Peripheral blood smear: 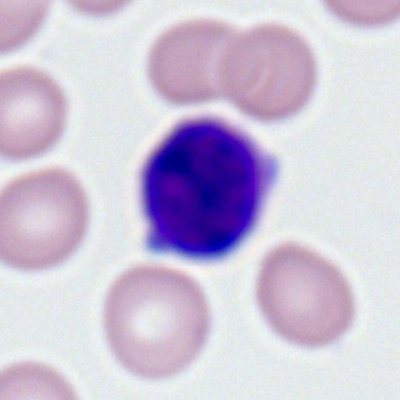
Q: What cell is this?
A: This is a lymphocyte.